Bone marrow smear: 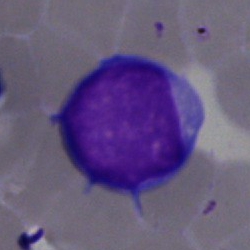 This is a lymphocyte.